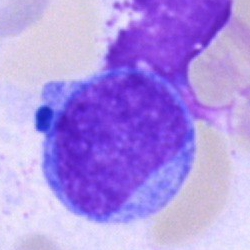

Showing a blast.